Bone marrow smear.
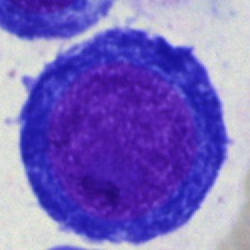

Impression → pronormoblast.